Bone marrow aspirate smear:
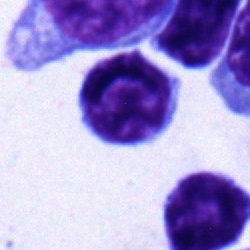
Impression → lymphocyte.